250 by 250 pixels. Bone marrow aspirate smear. May-Grünwald-Giemsa/Pappenheim stain.
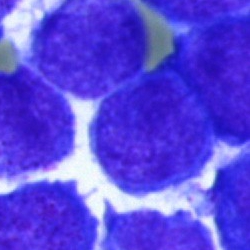

Specimen: bone marrow smear.
Cell: blast cell.